Peripheral blood smear · cropped around one cell: 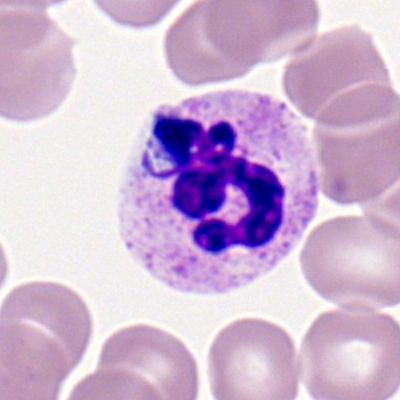Cell = polymorphonuclear neutrophil.